Cropped around one cell. Bone marrow aspirate smear.
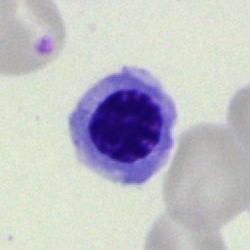

Showing a nucleated red cell.